Single-cell crop. Bone marrow smear. Pappenheim-stained: 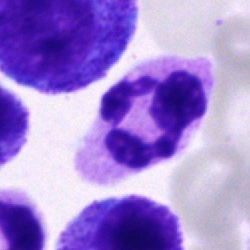

This is a segmented neutrophil.